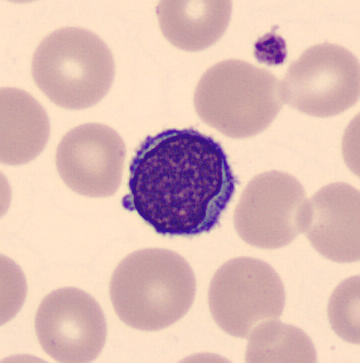 Acquisition: Peripheral blood smear.

Q: What cell is this?
A: A lymphocyte.